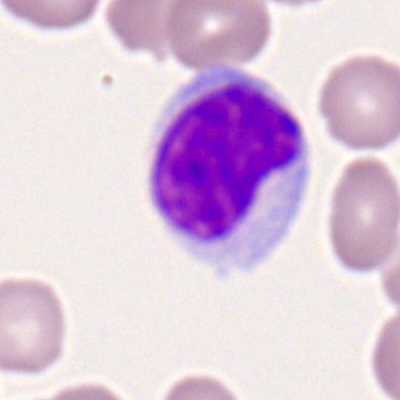
Cell type: typical lymphocyte.